Bone marrow smear — 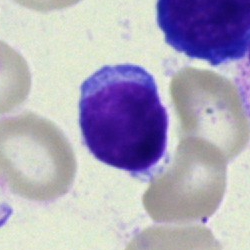
Morphological class = lymphocyte.